Bone marrow smear
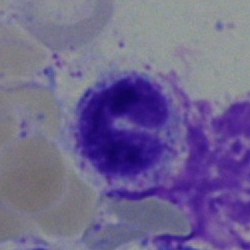 Specimen: bone marrow aspirate smear.
Classification: neutrophil (band).
Lineage: myeloid.